Bone marrow smear. 250 by 250 pixels:
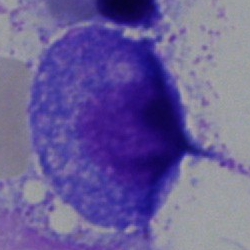Morphology — promyelocyte.